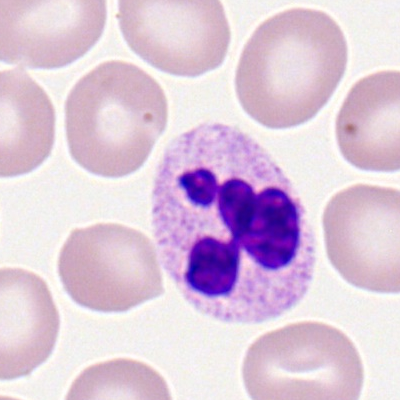

Morphology consistent with a segmented neutrophil.